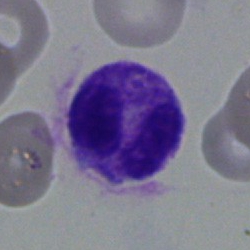

Cell at the center identified as a polymorphonuclear neutrophil.